Bone marrow aspirate smear; MGG-stained — 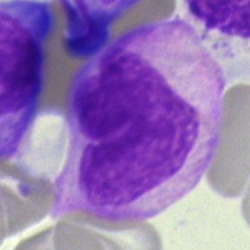Cell type = monocyte.